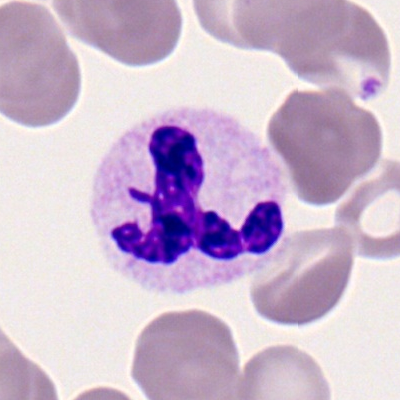

Morphology — polymorphonuclear neutrophil.